Bone marrow smear. 40× objective, oil immersion:
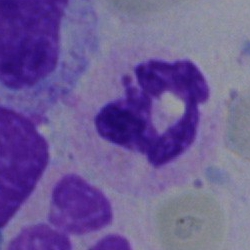

Q: What cell is this?
A: This is a neutrophil (segmented).